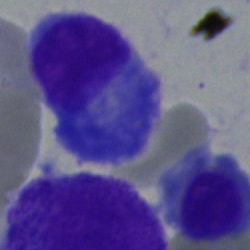
Specimen: bone marrow aspirate smear.
Cell: plasmacyte.
Lineage: lymphoid.